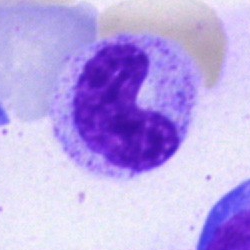

This is a stab cell.